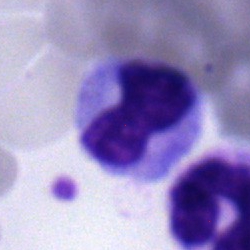Q: What is shown here?
A: A band neutrophil.